Bone marrow aspirate smear: 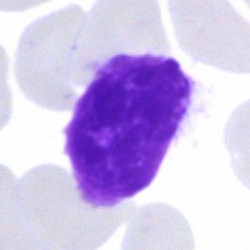
Q: Which cell type is shown here?
A: This is a basket cell.